Bone marrow smear
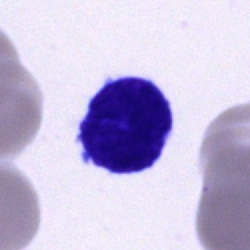 Classification — lymphocyte.